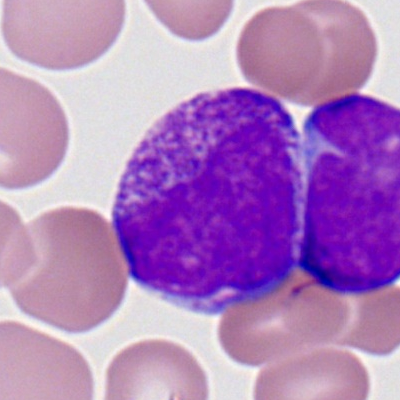

Specimen: peripheral blood smear.
Morphological class: promyelocyte.
Lineage: myeloid.